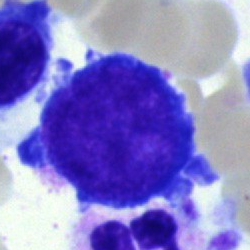 A proerythroblast.